Single-cell crop; bone marrow aspirate smear
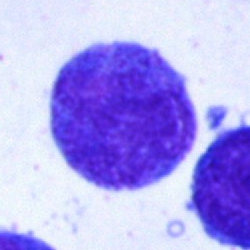
Impression — blast cell.